Bone marrow smear · brightfield, 40× oil-immersion objective — 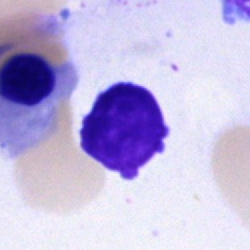

Cell: artefact.